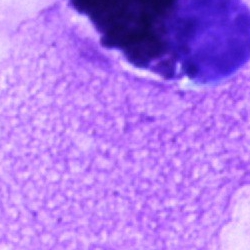
Cell = artefact.